Bone marrow aspirate smear · May-Grünwald-Giemsa/Pappenheim stain — 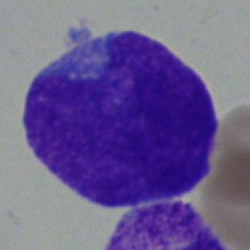The cell is blast cell.